Cell of interest centered in the field · bone marrow aspirate smear · 250 by 250 pixels.
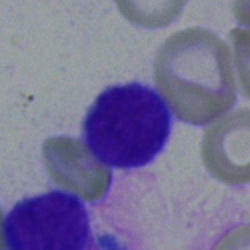

Showing a lymphocyte.